Romanowsky-type stain · peripheral blood film — 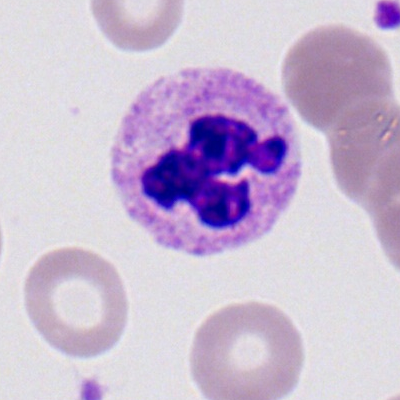
Morphological class = segmented neutrophil.